Bone marrow aspirate smear:
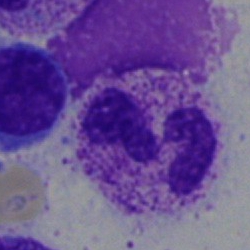

Segmented neutrophil.